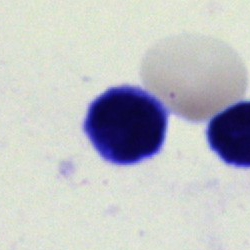 A lymphocyte.